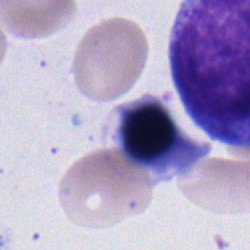A nucleated red cell on a bone marrow smear.